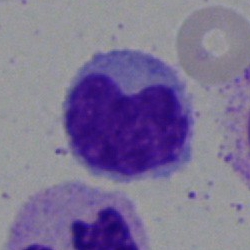 This is a metamyelocyte.